Bone marrow smear
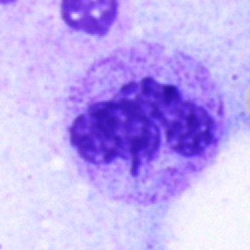

This is a neutrophil (segmented).